May-Grünwald-Giemsa stain; bone marrow aspirate smear: 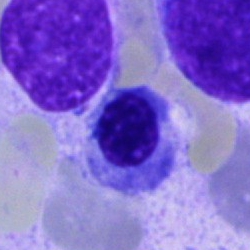
Impression → nucleated red cell.